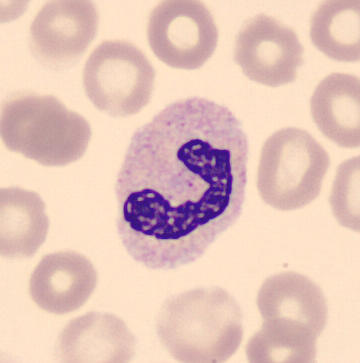
Q: Identify the cell.
A: Band neutrophil.

Acquisition: Peripheral blood smear.